Bone marrow smear:
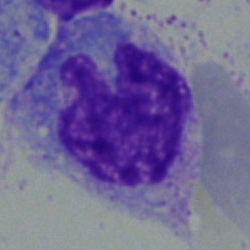
Q: What cell is this?
A: It is a monocyte.